Bone marrow smear:
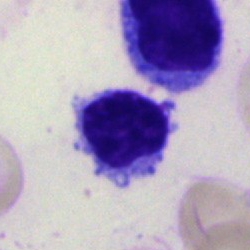

Cell = lymphocyte.